Cell of interest centered in the field. Bone marrow aspirate smear. May-Grünwald-Giemsa/Pappenheim stain
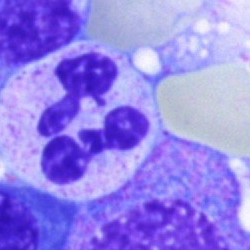A segmented neutrophil.